Bone marrow smear — 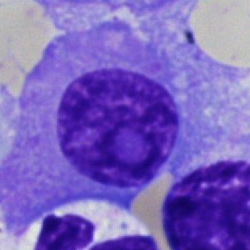

{"cell_type": "plasmacyte"}